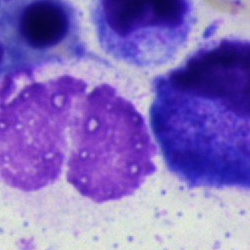An artefact.